M8 digital microscope (Precipoint), 100× oil immersion · Romanowsky-type stain · peripheral blood smear.
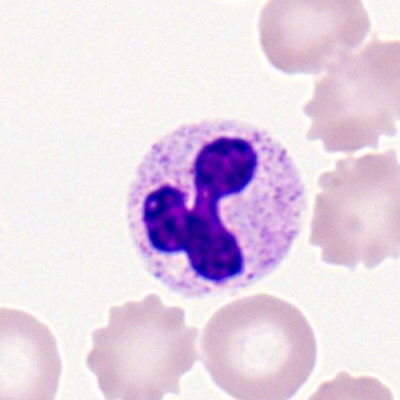
Specimen: peripheral blood film.
Classification: neutrophil (segmented).